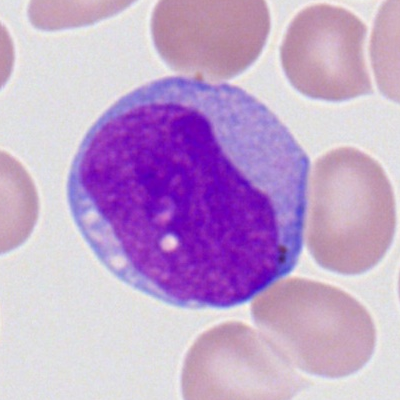 Q: What is shown here?
A: A myeloid blast.